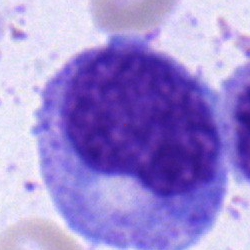

Morphology → progranulocyte.